Image size 250×250; bone marrow smear — 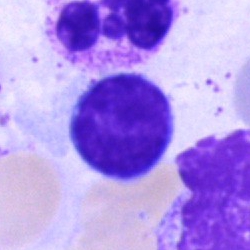

Showing a lymphocyte.